Pappenheim-stained. Single-cell crop. Bone marrow smear
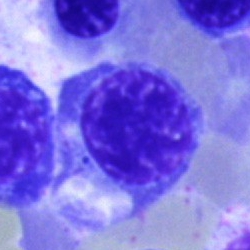
Q: What is shown here?
A: It is a nucleated red cell.